Peripheral blood film — 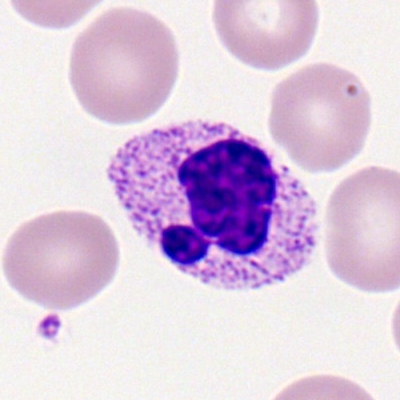Specimen: peripheral blood film.
Cell type: segmented neutrophil.
Lineage: myeloid.